Bone marrow aspirate smear:
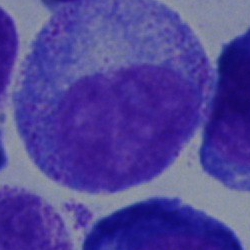{"cell_type": "promyelocyte"}